Peripheral blood film; Romanowsky-type stain — 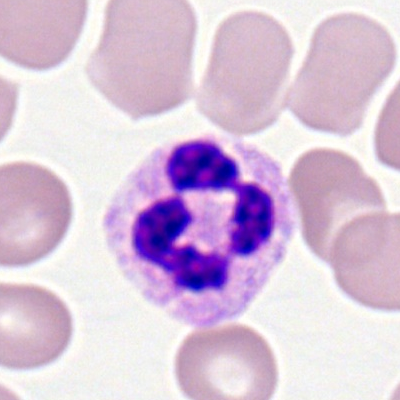Morphological class — polymorphonuclear neutrophil.